Bone marrow aspirate smear; brightfield, 40× oil-immersion objective: 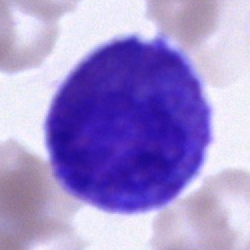 Impression — eosinophilic granulocyte.